Single-cell crop. Bone marrow aspirate smear: 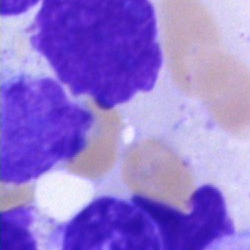 Morphology — artefact.